Bone marrow smear; brightfield microscopy, 40× oil immersion; May-Grünwald-Giemsa stain
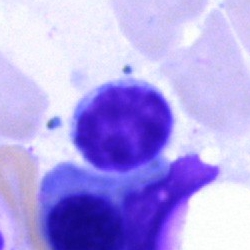This is a lymphocyte.